Bone marrow smear; 40× objective, oil immersion: 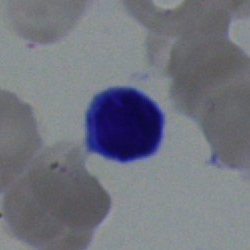 Morphology — lymphocyte.